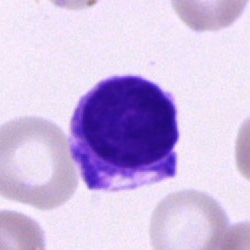 This is an unidentifiable cell.